Brightfield microscopy, 40× oil immersion. Bone marrow aspirate smear. Cropped around one cell — 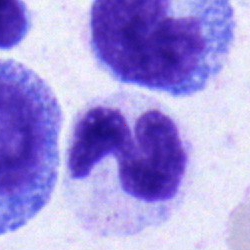 Specimen: bone marrow smear.
Morphological class: neutrophil (band).